Bone marrow aspirate smear:
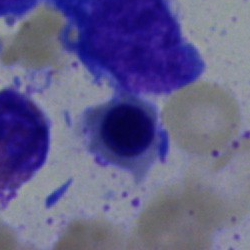

Cell — nucleated red blood cell.